Bone marrow aspirate smear.
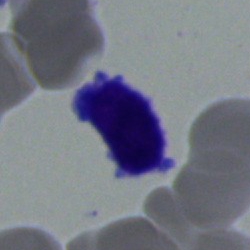The morphological class is lymphocyte.